Bone marrow aspirate smear; brightfield microscopy, 40× oil immersion
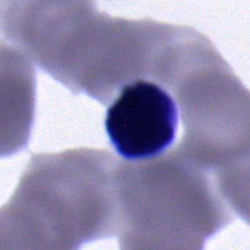
The cell is lymphocyte.